40× oil immersion. Cell of interest centered in the field. Bone marrow smear
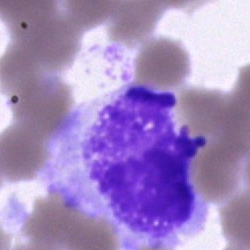 Showing an artefact.